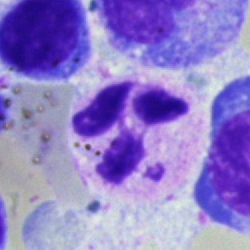 Q: What is shown here?
A: A segmented neutrophil.